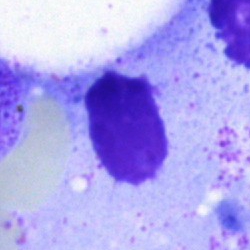Specimen: bone marrow aspirate smear.
Cell type: artefact.